Bone marrow smear — 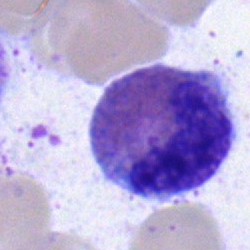

Morphological class = eosinophilic granulocyte.